Field centered on one cell. Bone marrow aspirate smear: 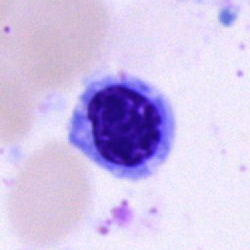
Showing a nucleated red cell.